Cropped around one cell · bone marrow smear.
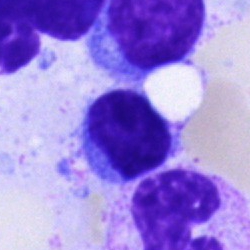 {"cell_type": "lymphocyte"}